Bone marrow aspirate smear
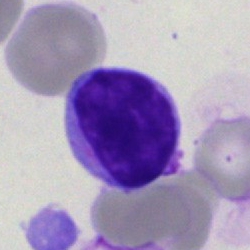
The cell shown is a lymphocyte.